May-Grünwald-Giemsa stain. Bone marrow aspirate smear. 40× oil immersion — 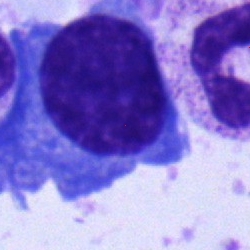

Impression — plasmacyte.